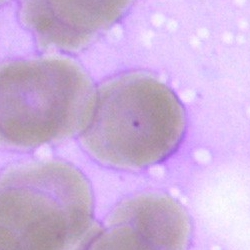 The cell shown is an artefact.